May-Grünwald-Giemsa stain; bone marrow aspirate smear:
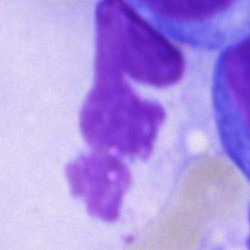

Morphology consistent with an artefact.